Bone marrow smear: 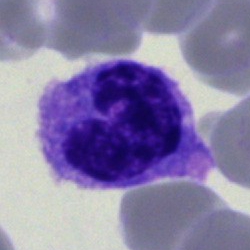
The cell is monocyte.